Bone marrow aspirate smear. Cropped around one cell — 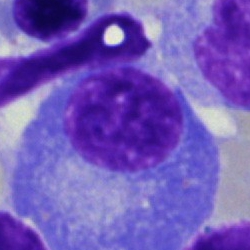

A plasma cell.